Pappenheim-stained. Bone marrow smear.
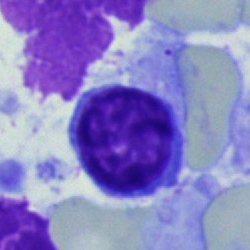
Morphology consistent with a lymphocyte.